Imaged on a CellaVision DM96 analyser · peripheral blood film — 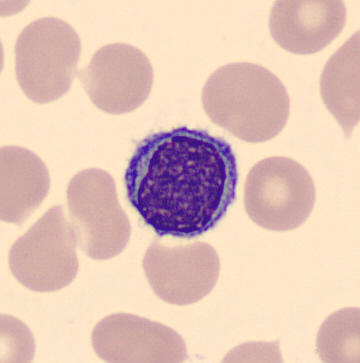Morphology consistent with a lymphocyte.